Bone marrow smear
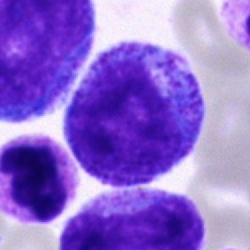

Impression → progranulocyte.